Bone marrow smear: 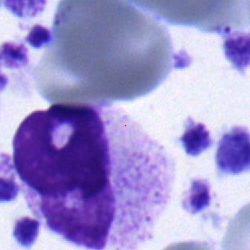

Morphological class — metamyelocyte.